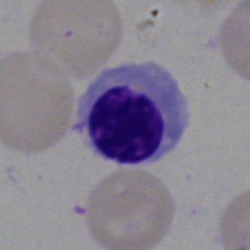

{"cell_type": "nucleated red cell", "lineage": "erythroid"}